Peripheral blood film:
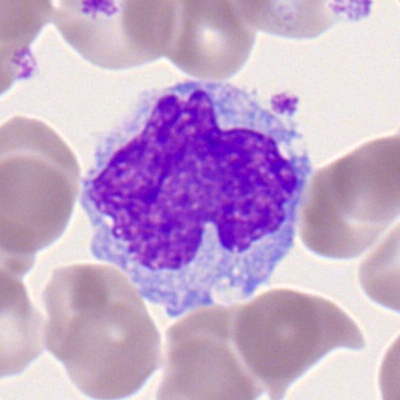 Monocyte.